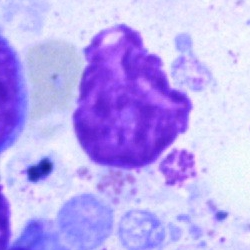Artifact.